Bone marrow aspirate smear
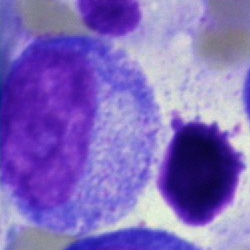

{"cell_type": "progranulocyte"}